Bone marrow aspirate smear. May-Grünwald-Giemsa stain. 250×250 — 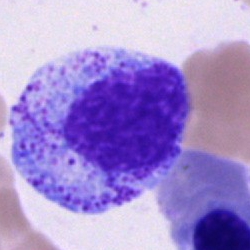The classification is promyelocyte.